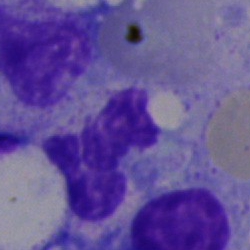

Morphology consistent with an artefact.